Bone marrow smear: 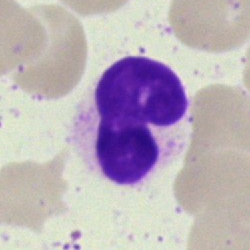 Q: What is shown here?
A: It is a neutrophil (segmented).